Brightfield, 40× oil-immersion objective. Image size 250×250. Bone marrow smear: 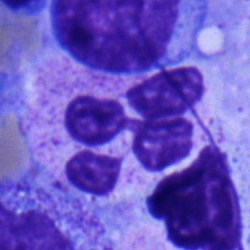 Impression → neutrophil (segmented).